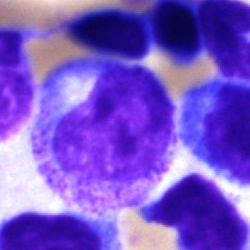 A myelocyte.